Bone marrow aspirate smear; 250×250 px: 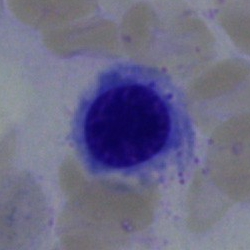
Impression → normoblast.